40× oil immersion · bone marrow smear
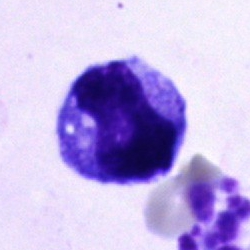

The classification is unidentifiable cell.